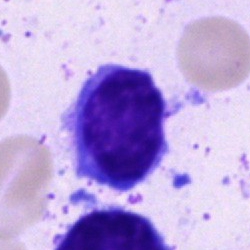{"cell_type": "lymphocyte"}